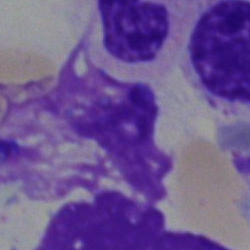Specimen: bone marrow smear.
Morphological class: artifact.